Peripheral blood smear — 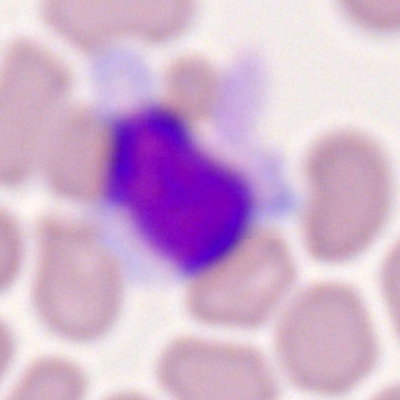Morphology consistent with a typical lymphocyte.